Bone marrow smear. Cropped around one cell. 250×250 px:
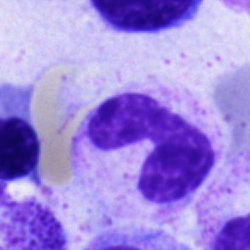

Morphology — band-form neutrophil.